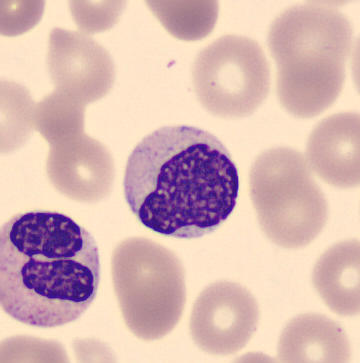
Impression — metamyelocyte.
Peripheral blood smear.